Cell of interest centered in the field; Pappenheim-stained; bone marrow smear: 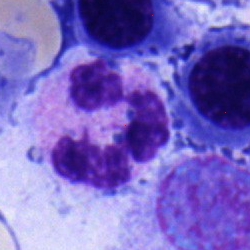Morphology → polymorphonuclear neutrophil.